Bone marrow smear; cropped around one cell; 40× objective, oil immersion.
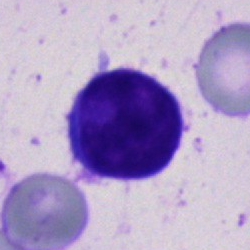
The classification is lymphocyte.